Romanowsky stain; image size 400×400; peripheral blood film:
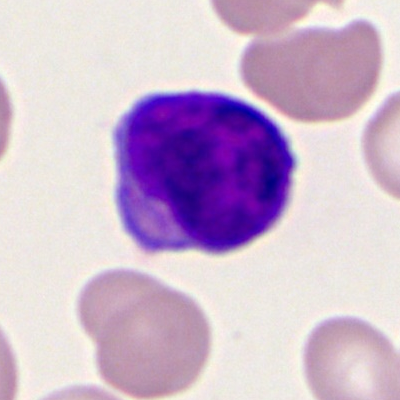 Q: What cell is this?
A: A myeloblast.